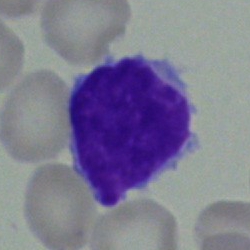

Specimen: bone marrow aspirate smear.
Cell type: lymphocyte.
Lineage: lymphoid.